Bone marrow aspirate smear
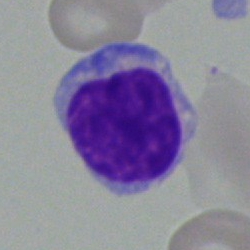Cell type — lymphocyte.